Single-cell crop; bone marrow aspirate smear.
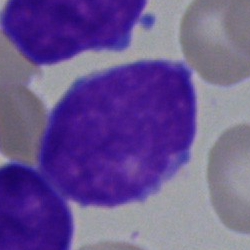
The cell shown is a blast.